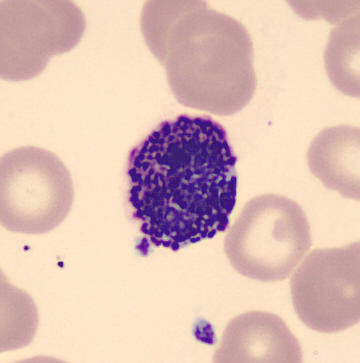 Q: Which cell type is shown here?
A: It is a basophilic granulocyte.

Acquisition: Peripheral blood film · 360 by 363 pixels.